Bone marrow smear; cell of interest centered in the field; MGG-stained — 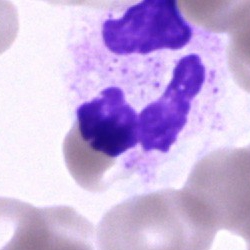
Specimen: bone marrow smear.
Classification: segmented neutrophil.
Lineage: myeloid.